Field centered on one cell; bone marrow smear
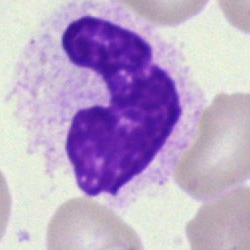 Impression — artefact.